Bone marrow aspirate smear
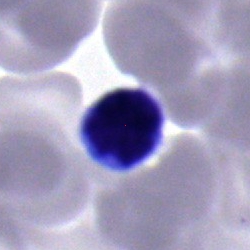
Q: What cell is this?
A: Lymphocyte.